Peripheral blood film
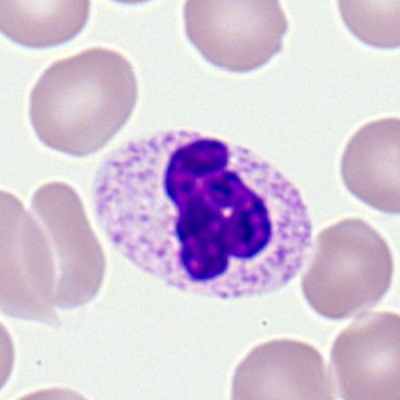
Classification = polymorphonuclear neutrophil.